Bone marrow aspirate smear.
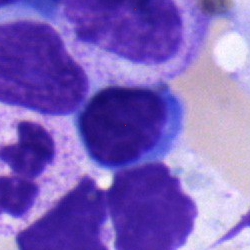 {"cell_type": "lymphocyte"}